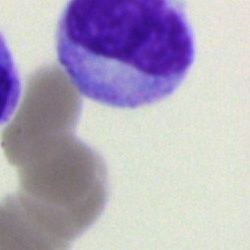
Morphology consistent with an unidentifiable cell.